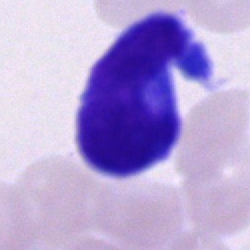 The morphological class is unidentifiable cell.